Bone marrow aspirate smear; cell of interest centered in the field; MGG-stained
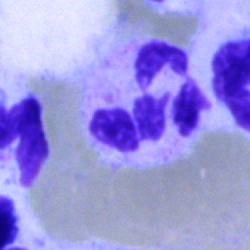Cell = segmented neutrophil.